Bone marrow smear.
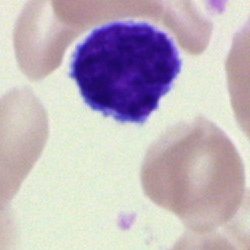Morphology — lymphocyte.